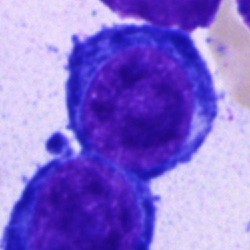

Cell = pronormoblast.